Bone marrow aspirate smear · image size 250×250.
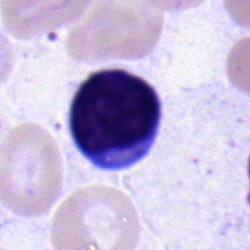

Cell type — lymphocyte.